Cropped around one cell; bone marrow smear: 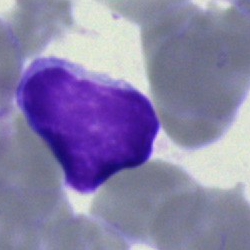

Specimen: bone marrow aspirate smear.
Morphological class: lymphocyte.